Bone marrow aspirate smear.
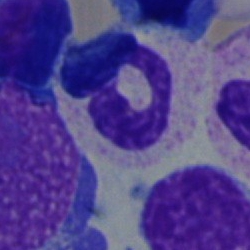 Impression — segmented neutrophil.